Bone marrow smear. 250×250. Field centered on one cell — 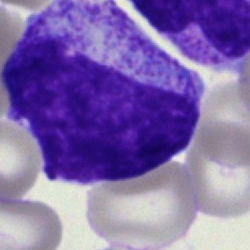
Morphology consistent with a myelocyte.